Bone marrow aspirate smear.
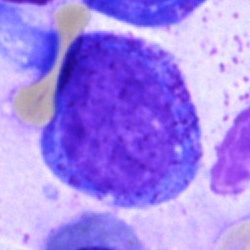This is a promyelocyte.